40× oil immersion; bone marrow smear
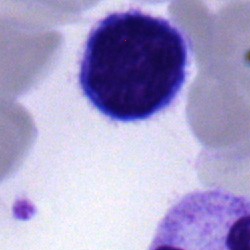

Morphological class — polymorphonuclear neutrophil.